Bone marrow smear: 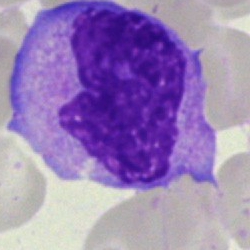
Specimen: bone marrow smear.
Morphological class: monocyte.